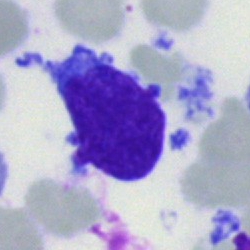 Bone marrow smear showing a blast.